CellaVision DM96. 360 by 363 pixels. Peripheral blood smear.
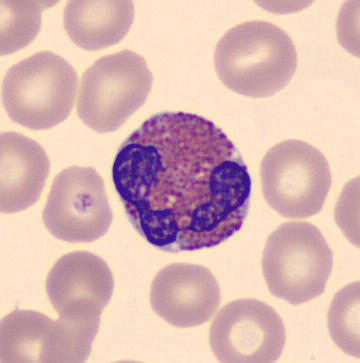{"cell_type": "eosinophilic granulocyte"}